Bone marrow smear:
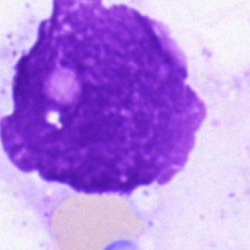 Q: What is shown here?
A: It is an artefact.